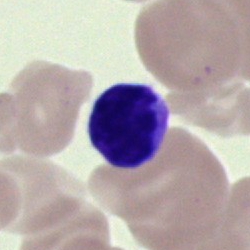 Q: What is the morphological classification of this cell?
A: It is a lymphocyte.